Bone marrow smear:
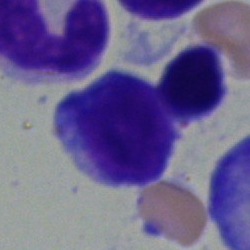

Impression — lymphocyte.